Bone marrow smear.
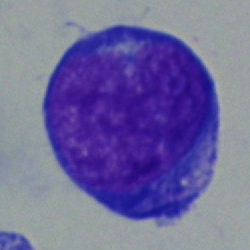

A blast cell.